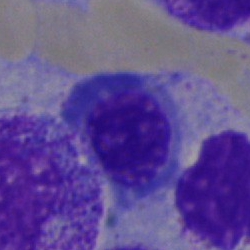
The cell shown is an erythroblast.